Bone marrow smear; 250×250 px; 40× oil immersion:
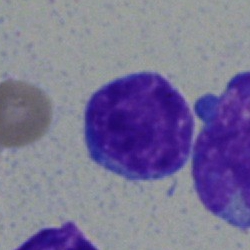
A lymphocyte.